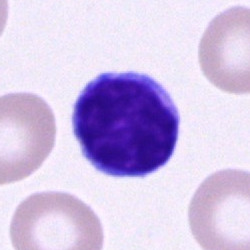A lymphocyte.